May-Grünwald-Giemsa stain. Bone marrow aspirate smear
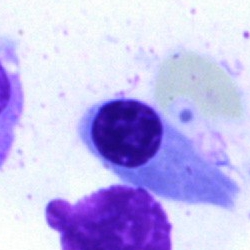
Q: What cell is this?
A: A nucleated red blood cell.